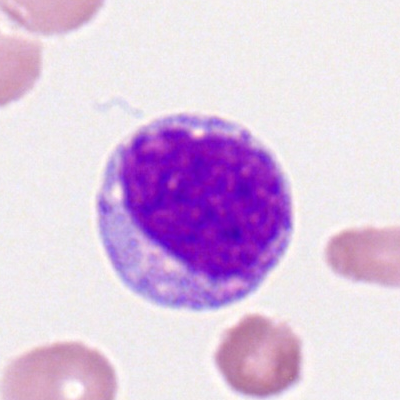

Morphological class: lymphocyte.